Bone marrow aspirate smear:
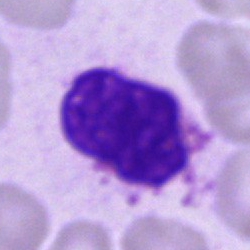 {"cell_type": "artifact"}